Bone marrow smear:
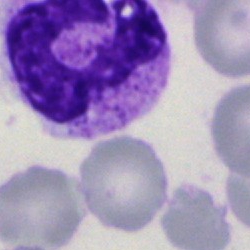 {"cell_type": "neutrophil (segmented)"}